MGG-stained. Bone marrow aspirate smear. Image size 250×250.
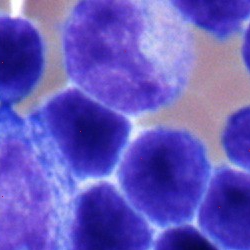{"cell_type": "metamyelocyte"}